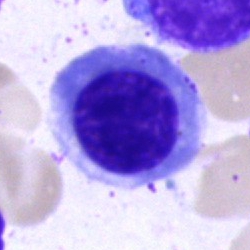
Specimen: bone marrow smear.
Morphological class: nucleated red cell.